Bone marrow smear.
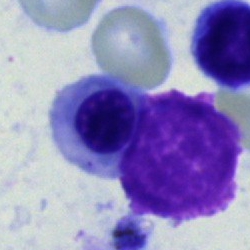 Classification: nucleated red blood cell.